Bone marrow smear · 40× oil immersion · Pappenheim-stained:
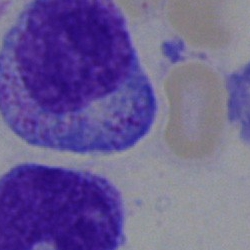
Morphology consistent with a promyelocyte.